Peripheral blood smear; 400×400; Romanowsky stain.
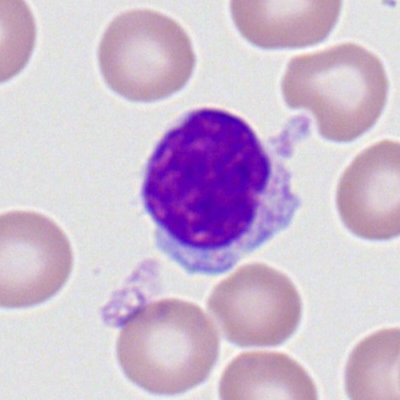 Showing a typical lymphocyte.